Bone marrow aspirate smear.
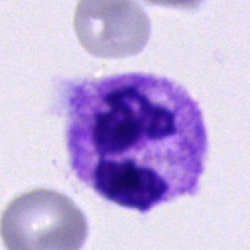
Classification — polymorphonuclear neutrophil.